250×250 px; bone marrow smear
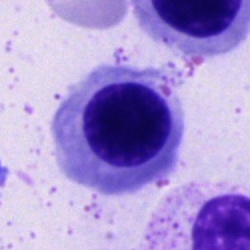This is a nucleated red cell.